Peripheral blood film · 100× objective, oil immersion · single-cell crop — 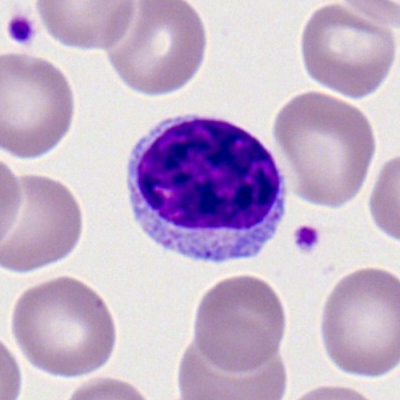

Typical lymphocyte.